40× objective, oil immersion. Image size 250×250. Bone marrow aspirate smear.
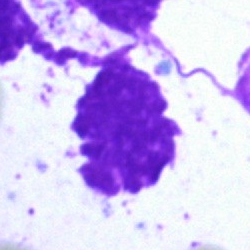 Impression → artifact.